Field centered on one cell. Bone marrow smear — 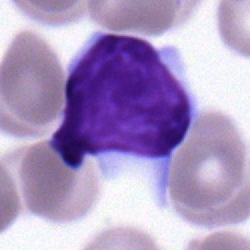

Specimen: bone marrow aspirate smear.
Cell type: lymphocyte.
Lineage: lymphoid.